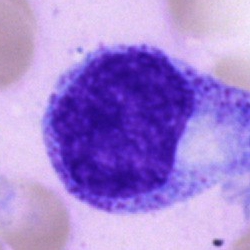 A progranulocyte on a bone marrow smear.